Bone marrow aspirate smear · 250×250 px · 40× oil immersion: 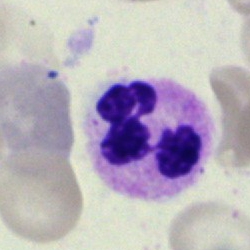

The cell type is neutrophil (segmented).